Bone marrow aspirate smear
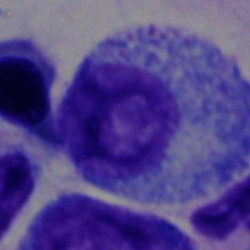

Myelocyte.